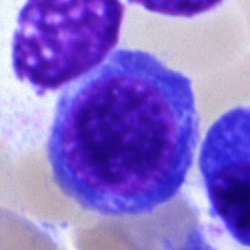 Bone marrow aspirate smear, cell at the center — erythroblast.